Bone marrow aspirate smear · 40× oil immersion — 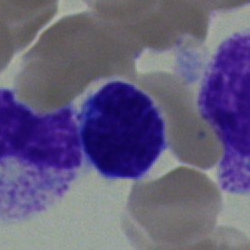
Q: Which cell type is shown here?
A: A lymphocyte.